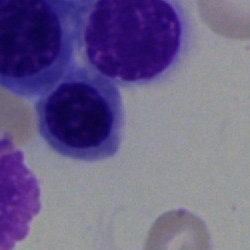Bone marrow aspirate smear, cell at the center — normoblast.